Romanowsky-type stain · peripheral blood film: 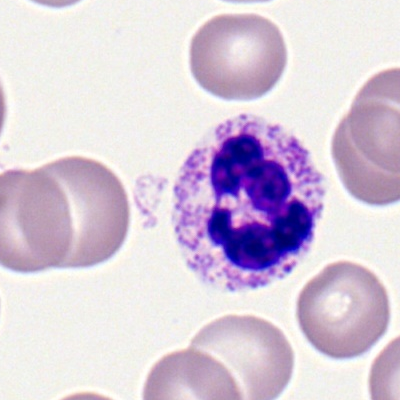

Morphology consistent with a neutrophil (segmented).